Single-cell crop; 250 by 250 pixels; bone marrow smear: 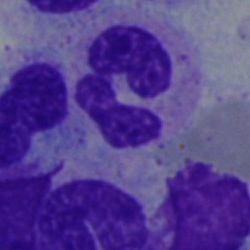The classification is segmented neutrophil.